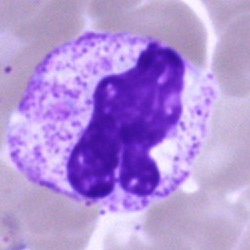
The cell is neutrophil (segmented).